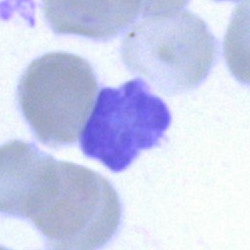 Q: What is shown here?
A: An artefact.